Bone marrow aspirate smear; MGG-stained — 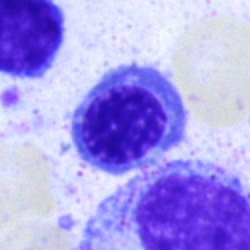 The cell shown is a normoblast.